Bone marrow smear
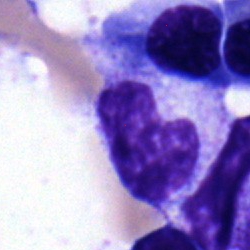Band-form neutrophil.